Field centered on one cell. Bone marrow smear:
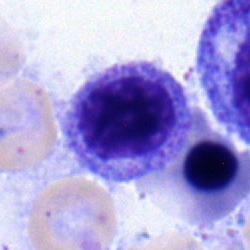Impression — myelocyte.